Bone marrow aspirate smear. 250×250. MGG-stained.
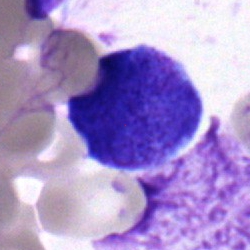 Specimen: bone marrow smear.
Cell type: blast.